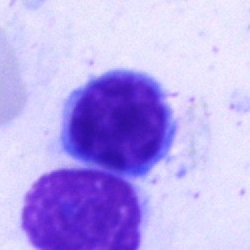 Specimen: bone marrow aspirate smear.
Classification: lymphocyte.
Lineage: lymphoid.